Bone marrow smear:
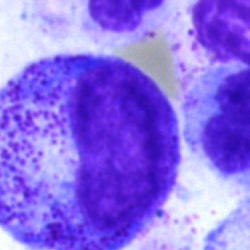Classification = promyelocyte.